Bone marrow aspirate smear; cell of interest centered in the field: 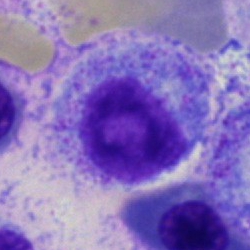 Q: What cell is this?
A: This is a myelocyte.